Cell of interest centered in the field; bone marrow aspirate smear.
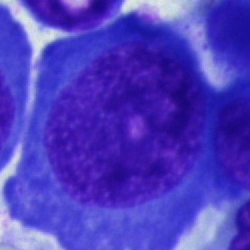

Showing a pronormoblast.